Bone marrow aspirate smear; May-Grünwald-Giemsa stain:
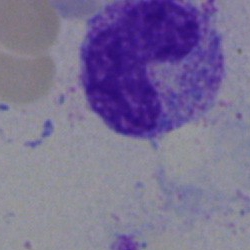

{"cell_type": "band neutrophil"}